May-Grünwald-Giemsa/Pappenheim stain · bone marrow smear
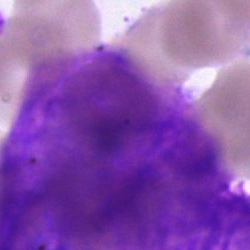 An artefact.